250 by 250 pixels. Pappenheim-stained. Bone marrow smear.
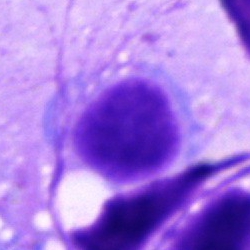Impression — lymphocyte.